Bone marrow smear.
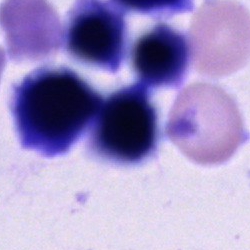Impression → unidentifiable cell.